Bone marrow aspirate smear
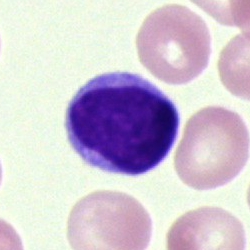 Morphology consistent with a lymphocyte.